Bone marrow smear
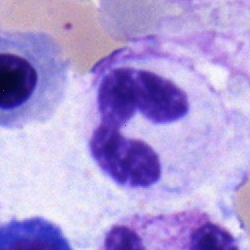 This is a polymorphonuclear neutrophil.